Peripheral blood film: 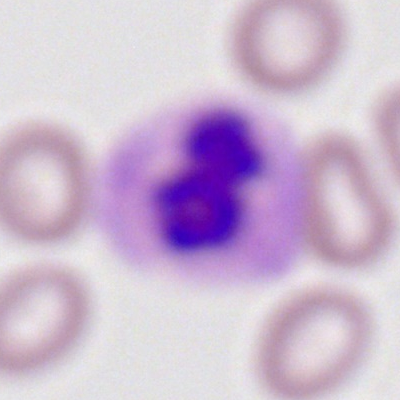Showing a neutrophil (segmented).